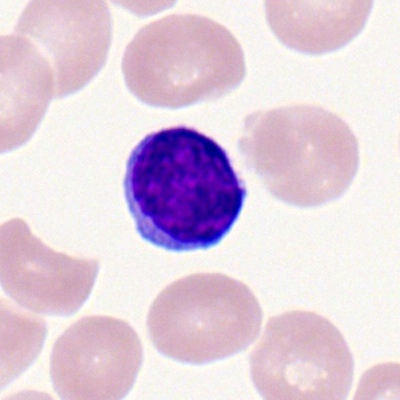
A lymphocyte.